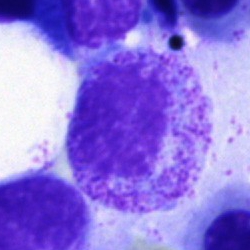

This is a myelocyte.